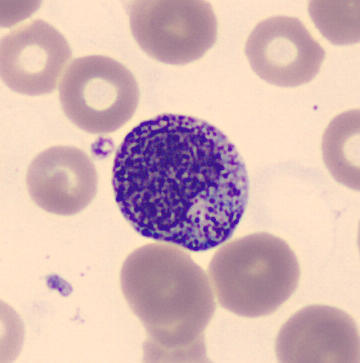Morphological class: myelocyte.